Pappenheim-stained · bone marrow smear: 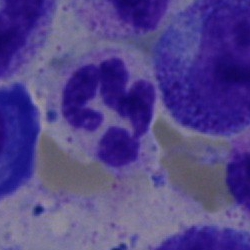

Specimen: bone marrow aspirate smear.
Classification: segmented neutrophil.